Bone marrow aspirate smear; May-Grünwald-Giemsa stain: 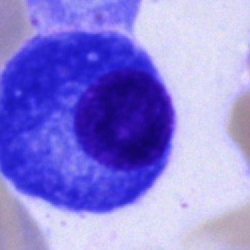Cell = plasma cell.